Bone marrow aspirate smear; 250×250 — 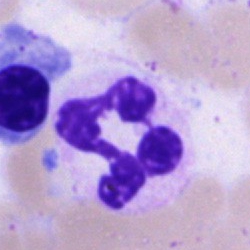

Showing a neutrophil (segmented).